Bone marrow aspirate smear · cell of interest centered in the field:
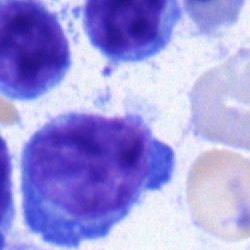 The cell shown is a lymphocyte.